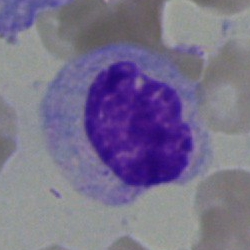 Cell type: lymphocyte.